Brightfield microscopy, 40× oil immersion · bone marrow smear.
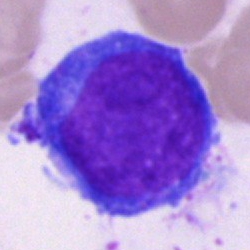Blast.